Bone marrow aspirate smear; Pappenheim-stained: 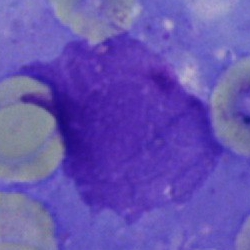 Morphology → artifact.